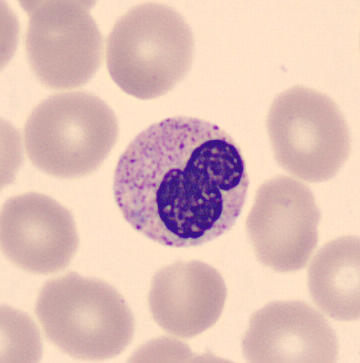The morphological class is stab cell.